Bone marrow smear; 250×250:
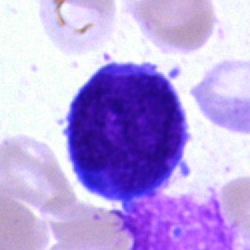Q: Identify the cell.
A: A blast.